Bone marrow aspirate smear · cropped around one cell — 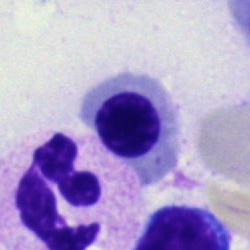
Morphology consistent with an erythroblast.